Bone marrow aspirate smear · Pappenheim-stained.
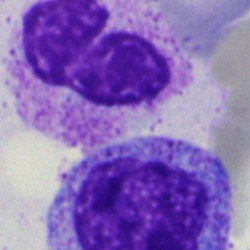
Q: What cell is this?
A: It is a neutrophil (segmented).